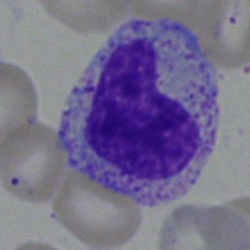Cell at the center identified as a metamyelocyte.